Bone marrow smear. Brightfield microscopy, 40× oil immersion. Cell of interest centered in the field:
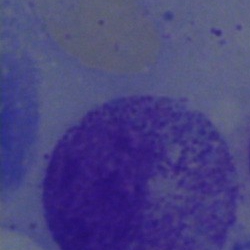
Myelocyte.